Bone marrow smear. 250 by 250 pixels
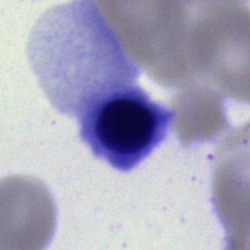
Specimen: bone marrow aspirate smear.
Cell: nucleated red cell.
Lineage: erythroid.